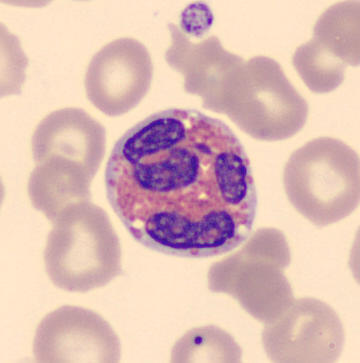

Peripheral blood film; 360×363.

{"cell_type": "eosinophil"}